Bone marrow aspirate smear: 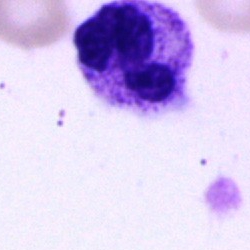

Polymorphonuclear neutrophil.